Bone marrow aspirate smear. Cell of interest centered in the field. 250×250:
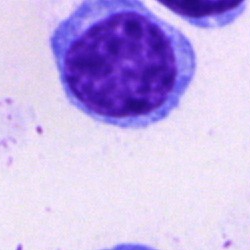Q: What cell is this?
A: This is a lymphocyte.